Bone marrow aspirate smear
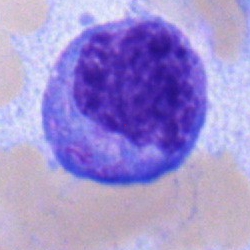 Q: Which cell type is shown here?
A: Progranulocyte.